Bone marrow smear
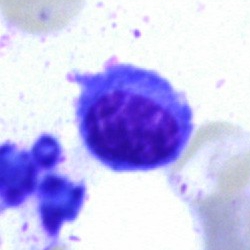Morphology — erythroblast.